Bone marrow aspirate smear; brightfield microscopy, 40× oil immersion
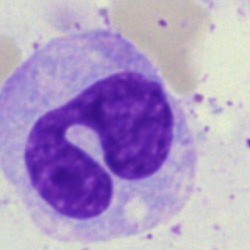

A monocyte.